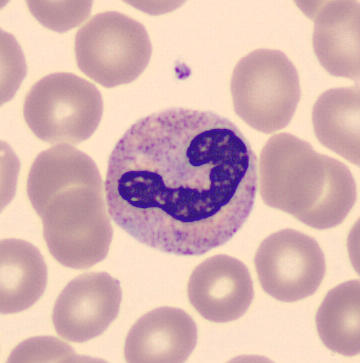

Acquisition: Peripheral blood film.

Impression — band-form neutrophil.